Bone marrow aspirate smear.
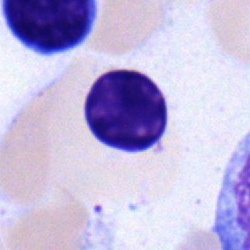The cell shown is a lymphocyte.